Bone marrow aspirate smear — 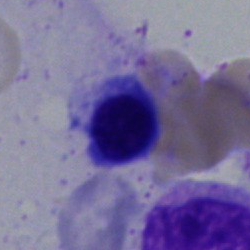Cell type = nucleated red blood cell.